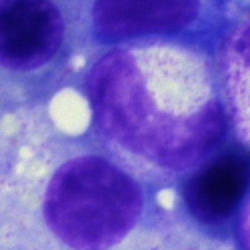
Bone marrow aspirate smear, cell at the center — band neutrophil.